Peripheral blood smear
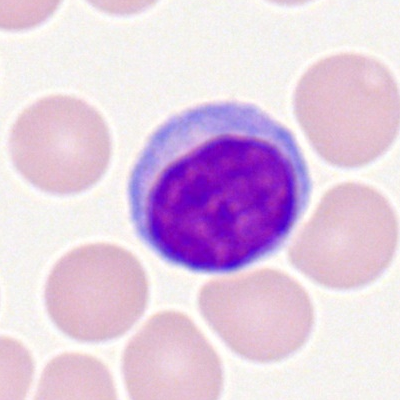 Specimen: peripheral blood film.
Cell type: lymphocyte.